Bone marrow aspirate smear.
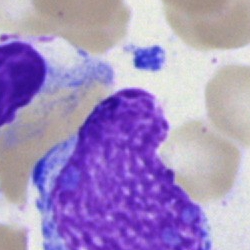

Q: What is shown here?
A: It is an artefact.